Brightfield, 40× oil-immersion objective. Bone marrow aspirate smear
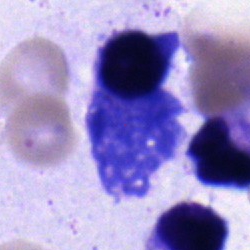
The classification is plasma cell.